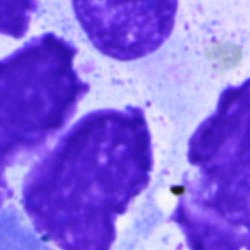Cell — artifact.